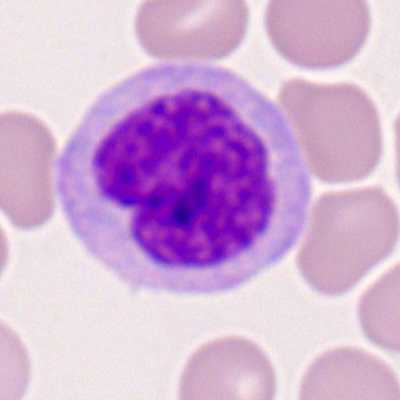
Specimen: peripheral blood smear.
Cell: monocyte.
Lineage: myeloid.